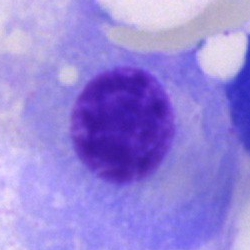
Morphology — plasmacyte.